Bone marrow smear; MGG-stained; 40× objective, oil immersion
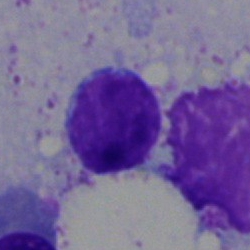

Morphology consistent with a lymphocyte.